Bone marrow aspirate smear · brightfield, 40× oil-immersion objective · 250×250 px: 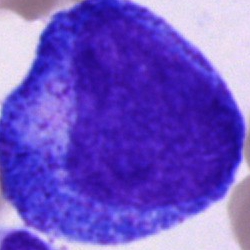 Q: What is shown here?
A: Promyelocyte.